MGG-stained; 250 by 250 pixels; bone marrow smear — 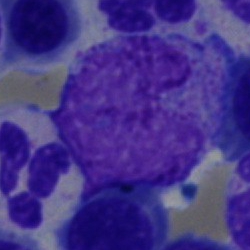 {"cell_type": "progranulocyte", "lineage": "myeloid"}